Bone marrow smear. Cropped around one cell: 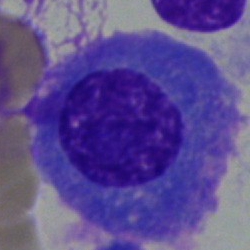This is a plasma cell.